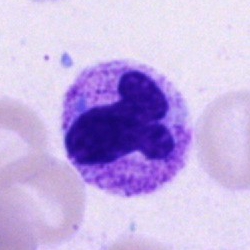Showing a polymorphonuclear neutrophil.